Bone marrow smear · 40× oil immersion · cell of interest centered in the field:
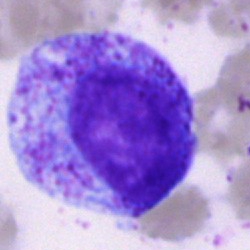

This is a progranulocyte.